Bone marrow smear
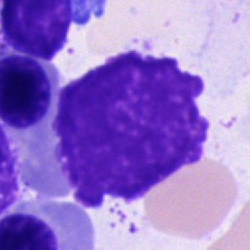Q: What is shown here?
A: This is an artifact.